Bone marrow aspirate smear · Pappenheim-stained:
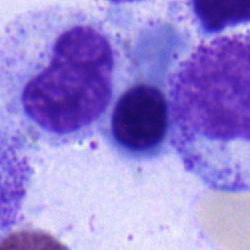
Cell: erythroblast.